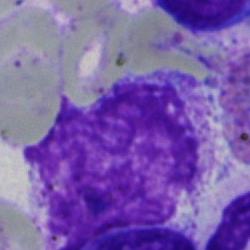The cell shown is an artefact.